Bone marrow smear.
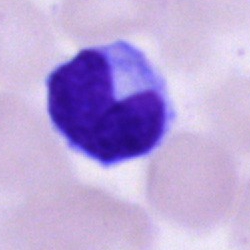Showing an unidentifiable cell.